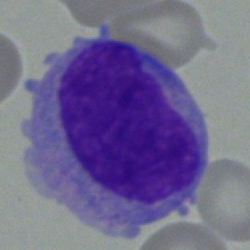 Cell at the center identified as a monocyte.